Bone marrow aspirate smear; image size 250×250:
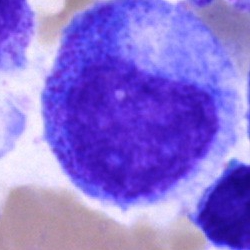

Promyelocyte.